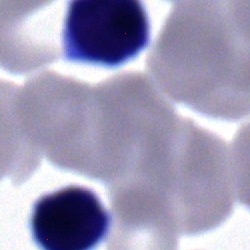Morphology — lymphocyte.